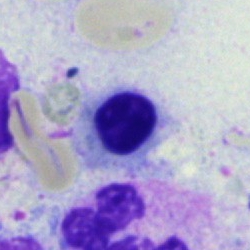The classification is normoblast.